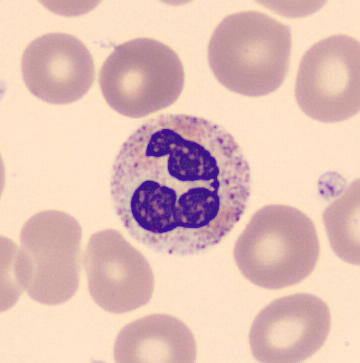 The classification is segmented neutrophil.

Peripheral blood film.